Peripheral blood smear: 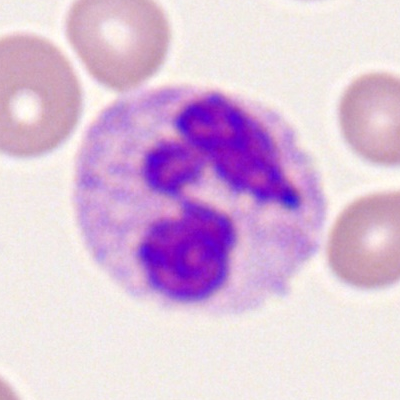Q: Which cell type is shown here?
A: A neutrophil (segmented).